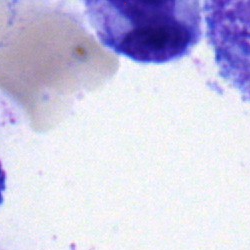

The morphological class is neutrophil (band).